250 by 250 pixels; bone marrow aspirate smear: 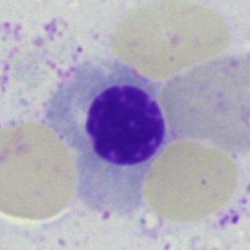 Morphology consistent with a normoblast.